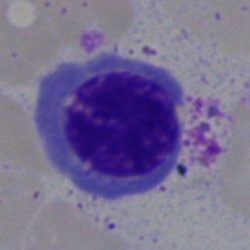 Classification — nucleated red cell.